MGG-stained · bone marrow smear:
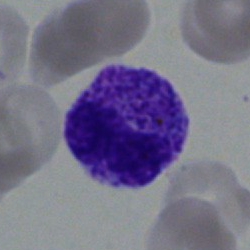 Q: What is shown here?
A: A segmented neutrophil.